MGG-stained · bone marrow smear
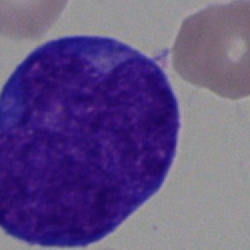Cell type: blast cell.